Bone marrow aspirate smear: 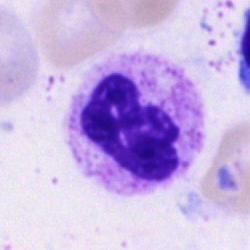

{"cell_type": "segmented neutrophil", "lineage": "myeloid"}